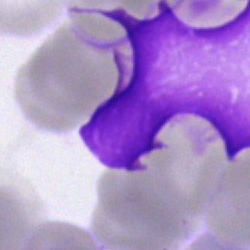 Q: What is shown here?
A: An artifact.